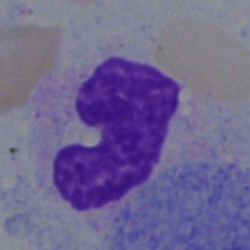
A band-form neutrophil.